Field centered on one cell. Bone marrow smear:
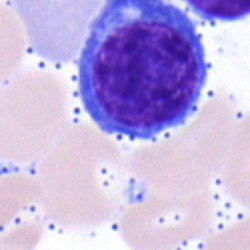
Q: What is the morphological classification of this cell?
A: It is a plasma cell.